May-Grünwald-Giemsa stain. Bone marrow aspirate smear.
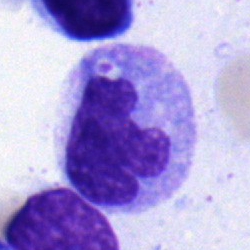

Classification — monocyte.